Bone marrow smear; May-Grünwald-Giemsa/Pappenheim stain.
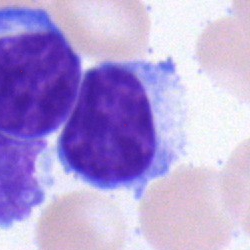Q: What type of cell is this?
A: A lymphocyte.